Bone marrow smear · 250 by 250 pixels: 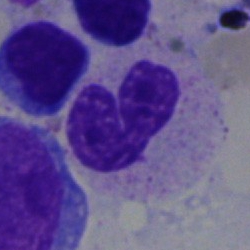

Morphology consistent with a band neutrophil.